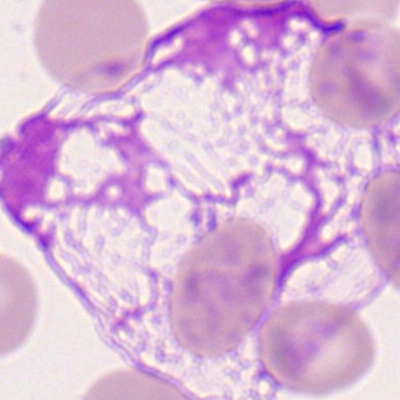
A Gumprecht shadow.